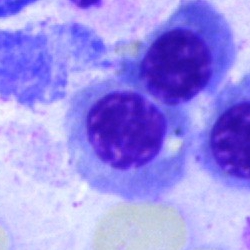

Single-cell crop from a bone marrow smear: erythroblast.